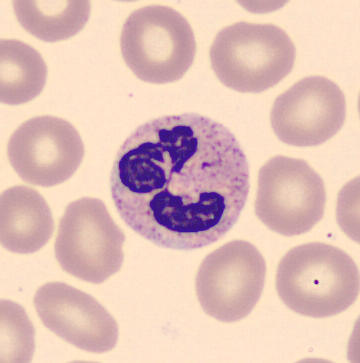

Showing a segmented neutrophil. Acquisition: Peripheral blood film.